Bone marrow smear
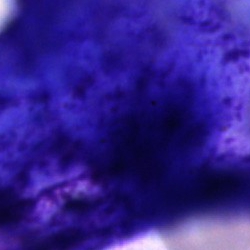 The cell is artefact.